Peripheral blood smear; brightfield, 100× oil-immersion objective.
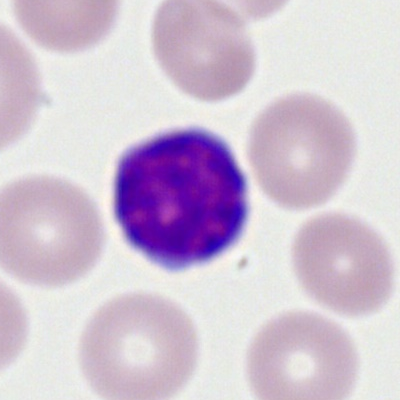 Cell: typical lymphocyte.